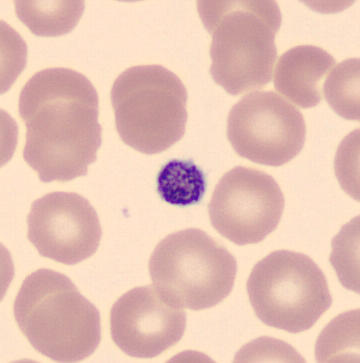
Peripheral blood smear. Q: What is this?
A: Thrombocyte.